Automated cell imaging (CellaVision DM96). Peripheral blood film. Cell of interest centered in the field
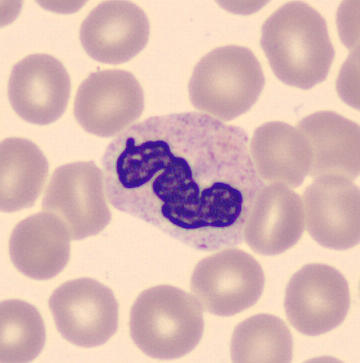Specimen: peripheral blood smear.
Classification: polymorphonuclear neutrophil.